Bone marrow smear · 250 by 250 pixels
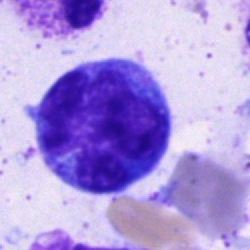The cell is monocyte.